Bone marrow smear
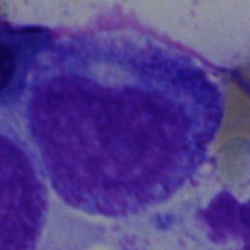
Promyelocyte.